Bone marrow aspirate smear: 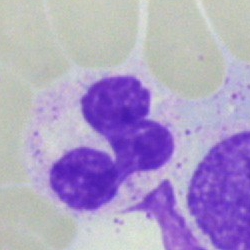
{"cell_type": "segmented neutrophil", "lineage": "myeloid"}